Bone marrow smear:
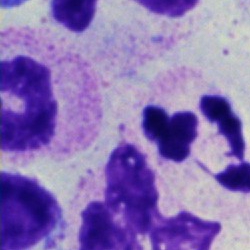Segmented neutrophil.